Bone marrow aspirate smear: 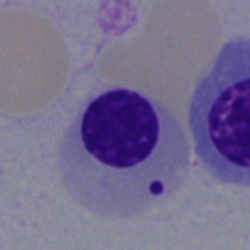
Classification — erythroblast.